Peripheral blood film. 400×400 px — 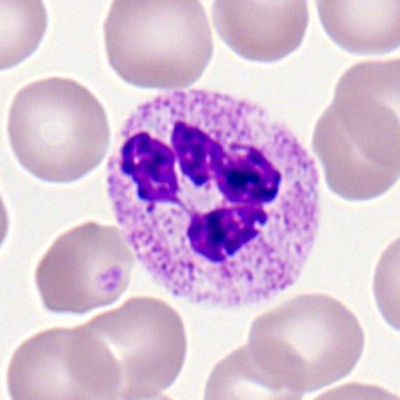The cell shown is a segmented neutrophil.